Bone marrow aspirate smear — 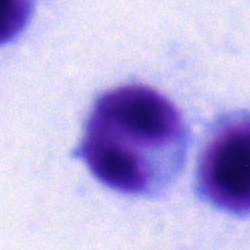Cell type: lymphocyte.